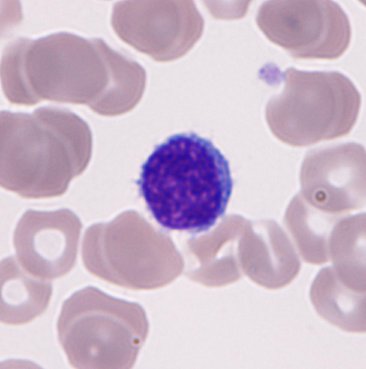
Image: Peripheral blood film.

Showing a lymphocyte.